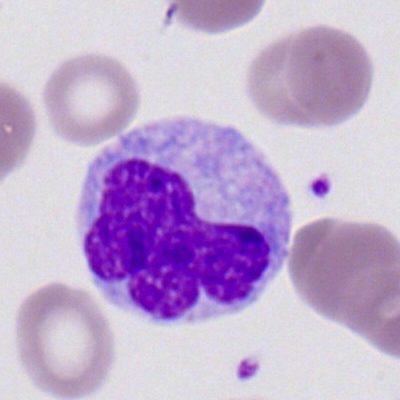Peripheral blood smear showing a monocyte.